Bone marrow smear:
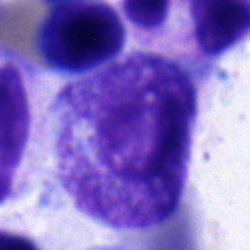 Morphology consistent with a myelocyte.